MGG-stained; 250 by 250 pixels; bone marrow aspirate smear — 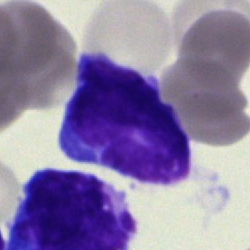Morphology consistent with a blast cell.